Cell of interest centered in the field. 250 by 250 pixels. Bone marrow smear — 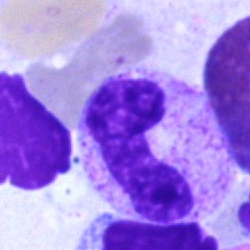Q: What is shown here?
A: This is a neutrophil (band).